Bone marrow aspirate smear:
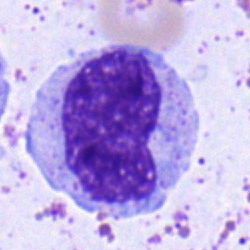 Classification — metamyelocyte.